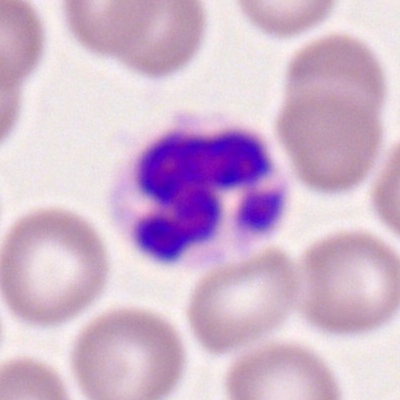

A polymorphonuclear neutrophil on a peripheral blood smear.